Image size 250×250. Bone marrow aspirate smear. 40× oil immersion.
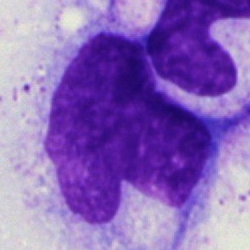An artefact.